Bone marrow aspirate smear.
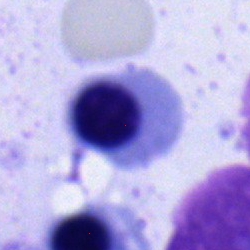Morphology consistent with a nucleated red blood cell.